Bone marrow aspirate smear: 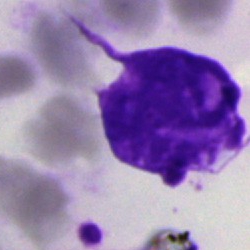 Morphology consistent with an artifact.